Bone marrow aspirate smear — 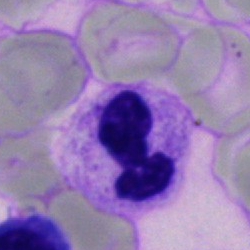
Cell = neutrophil (segmented).